Bone marrow smear. Single-cell crop:
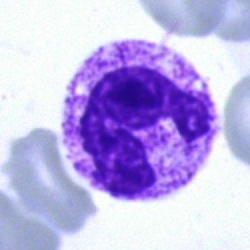 Impression → segmented neutrophil.